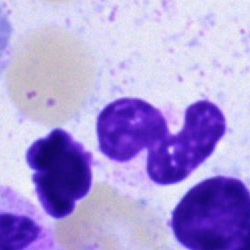 {"cell_type": "segmented neutrophil", "lineage": "myeloid"}